Bone marrow smear:
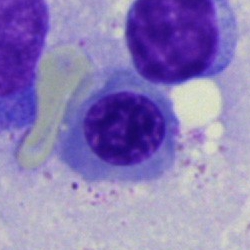
Morphology → erythroblast.